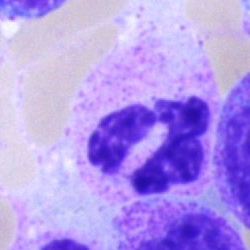A polymorphonuclear neutrophil on a bone marrow smear.